Bone marrow aspirate smear.
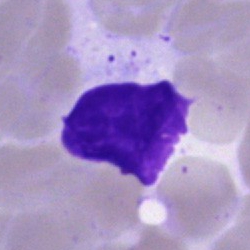
This is an artifact.